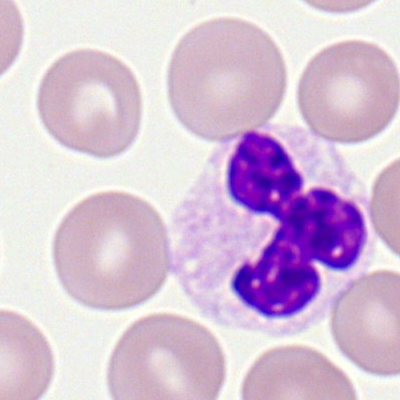 Specimen: peripheral blood smear.
Cell type: segmented neutrophil.
Lineage: myeloid.